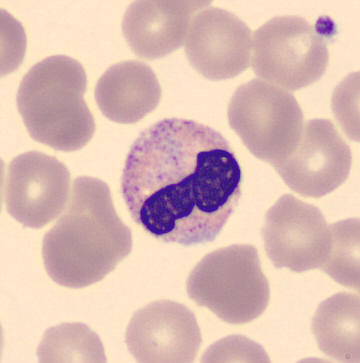
Specimen: peripheral blood smear.
Classification: stab cell.
Lineage: myeloid.
Preparation: Automated cell imaging (CellaVision DM96); MGG-stained.